Brightfield, 40× oil-immersion objective · bone marrow smear — 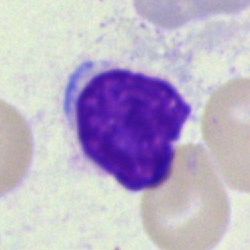 Morphological class = lymphocyte.